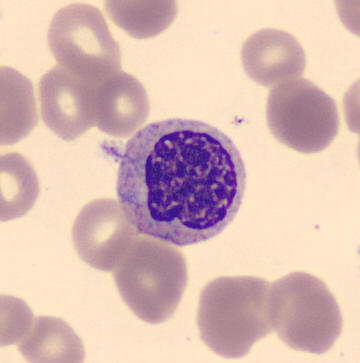

Image size 360×363 · peripheral blood smear.
The cell type is myelocyte.